MGG-stained; bone marrow aspirate smear: 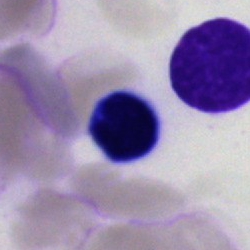Morphology → lymphocyte.